Bone marrow aspirate smear. May-Grünwald-Giemsa/Pappenheim stain.
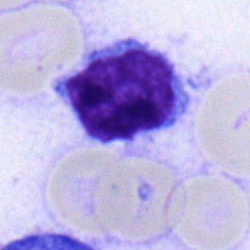This is a lymphocyte.